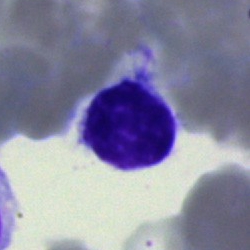
Morphology consistent with a lymphocyte.